Cropped around one cell; bone marrow aspirate smear — 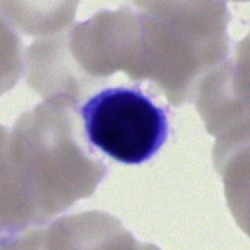

Impression — lymphocyte.